Bone marrow aspirate smear. Pappenheim-stained: 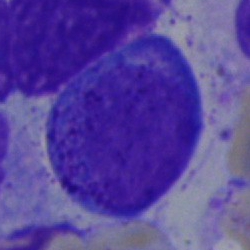
Classification = promyelocyte.